Bone marrow smear: 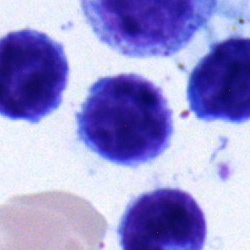Cell type — lymphocyte.